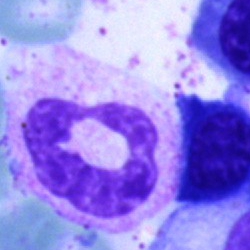
Cell type = neutrophil (segmented).